MGG-stained. Bone marrow smear. 250 by 250 pixels:
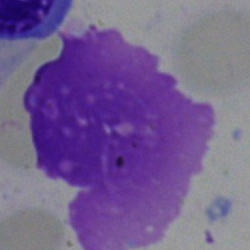

Q: What is shown here?
A: This is an artifact.